Bone marrow aspirate smear
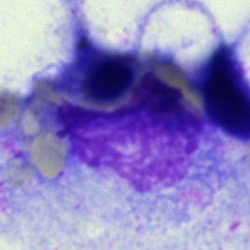

The classification is artefact.